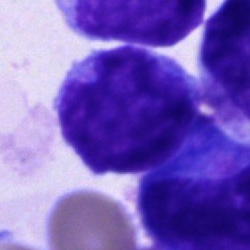

Bone marrow aspirate smear, cell at the center — blast.